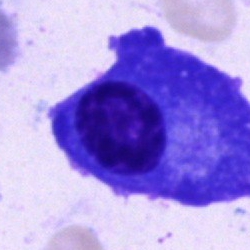

Showing a plasma cell.